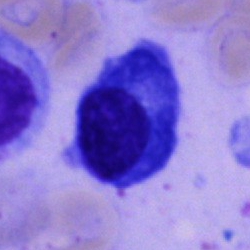Q: What cell is this?
A: This is a plasma cell.